Bone marrow smear — 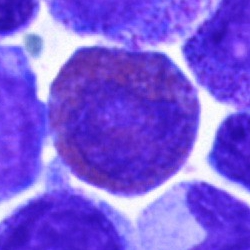
The cell shown is an eosinophilic granulocyte.